Bone marrow smear. Pappenheim-stained:
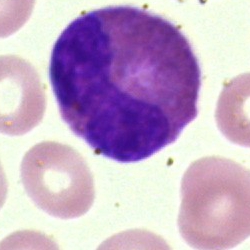

Showing an eosinophil.